Peripheral blood film — 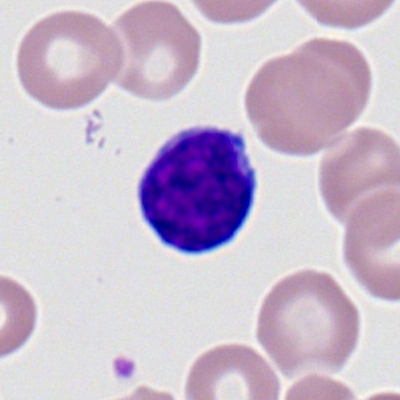

Morphology — typical lymphocyte.